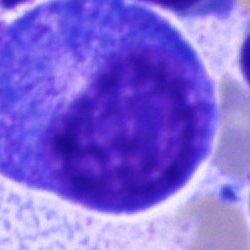 Q: What type of cell is this?
A: It is a promyelocyte.